Bone marrow smear
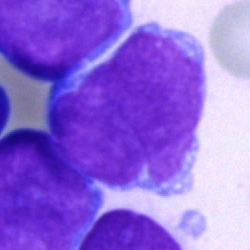
Cell: blast.